Brightfield, 40× oil-immersion objective; bone marrow aspirate smear: 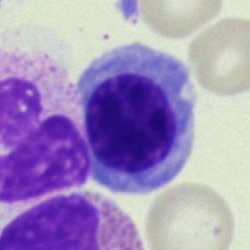 {"cell_type": "normoblast", "lineage": "erythroid"}